Pappenheim-stained. Bone marrow aspirate smear: 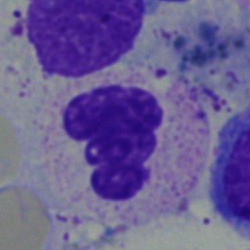
Cell at the center identified as a segmented neutrophil.